Bone marrow smear
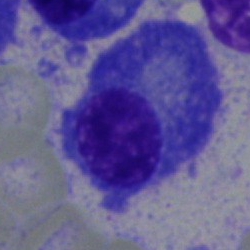 Specimen: bone marrow aspirate smear.
Cell type: plasmacyte.